Bone marrow aspirate smear.
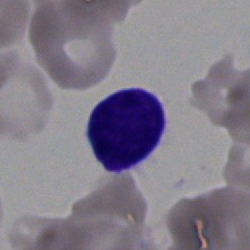 The morphological class is lymphocyte.